Peripheral blood film · cropped around one cell.
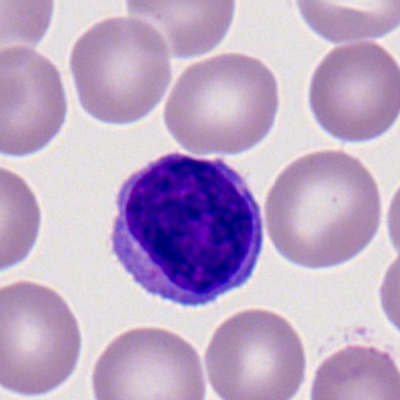The cell shown is a typical lymphocyte.